Bone marrow aspirate smear.
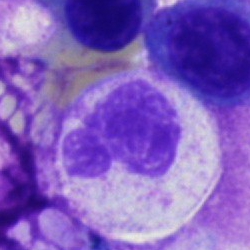

Specimen: bone marrow aspirate smear.
Classification: band-form neutrophil.
Lineage: myeloid.